May-Grünwald-Giemsa/Pappenheim stain. Bone marrow aspirate smear.
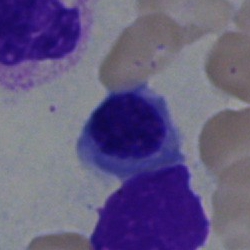Erythroblast.